Bone marrow smear
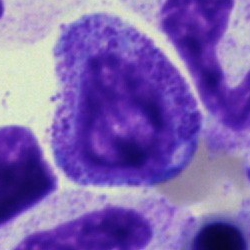 The classification is promyelocyte.